Bone marrow smear.
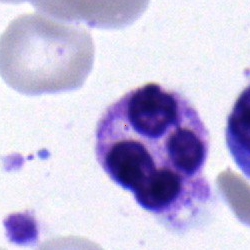
Polymorphonuclear neutrophil.